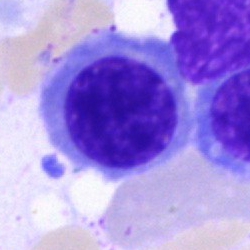Morphology — nucleated red blood cell.